Bone marrow aspirate smear. Brightfield, 40× oil-immersion objective.
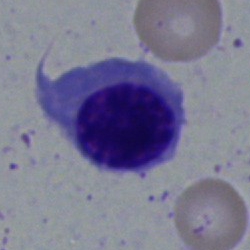
Classification — nucleated red cell.